Bone marrow aspirate smear.
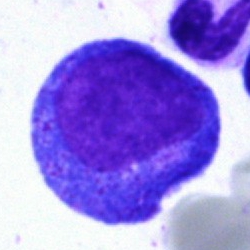

Q: Which cell type is shown here?
A: It is a progranulocyte.